Bone marrow aspirate smear — 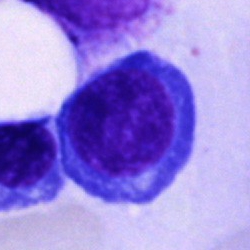

The morphological class is erythroblast.